Bone marrow aspirate smear; 250 by 250 pixels — 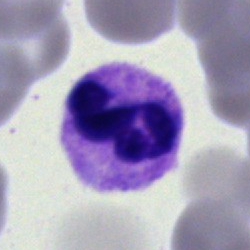Cell at the center identified as a segmented neutrophil.